250 by 250 pixels · cell of interest centered in the field · bone marrow aspirate smear
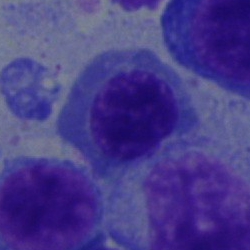

The cell shown is an erythroblast.